Peripheral blood smear — 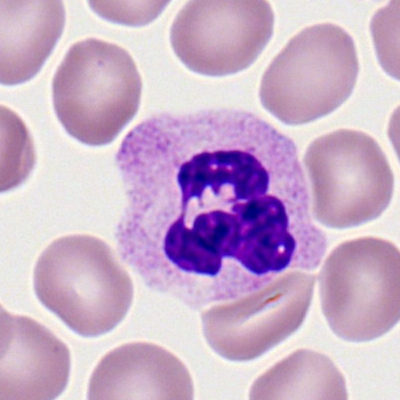 Classification — polymorphonuclear neutrophil.